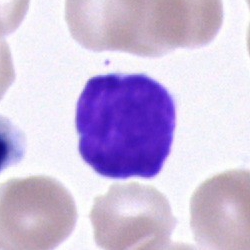Q: What type of cell is this?
A: Lymphocyte.